Bone marrow smear.
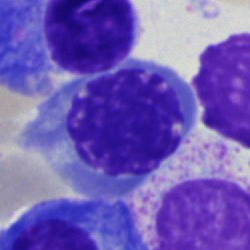
Morphology consistent with a nucleated red blood cell.